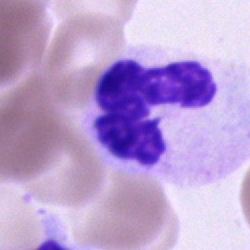Cell type: polymorphonuclear neutrophil.